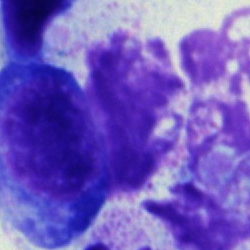 Q: What is shown here?
A: This is an artefact.